Bone marrow smear.
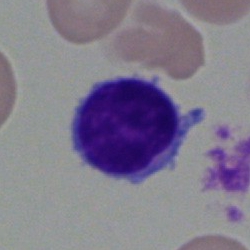 Specimen: bone marrow aspirate smear.
Cell: lymphocyte.